Bone marrow aspirate smear.
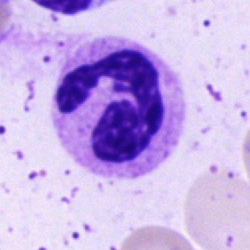

Cell — polymorphonuclear neutrophil.